MGG-stained. Bone marrow aspirate smear. 250×250
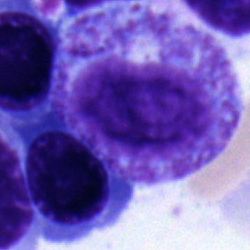 Cell = myelocyte.